Peripheral blood smear.
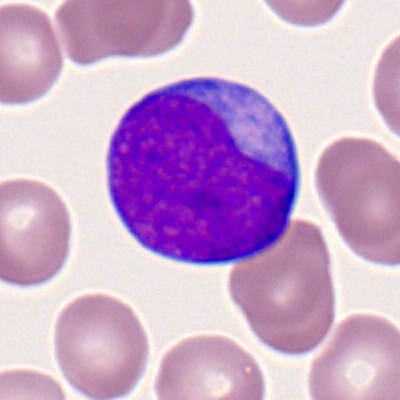
Cell type = myeloblast.